Bone marrow smear.
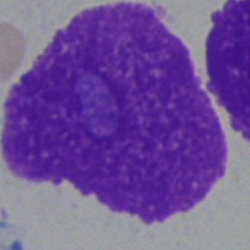

Showing an artefact.